Bone marrow aspirate smear; single-cell crop
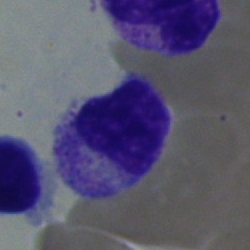
Morphology — myelocyte.